Bone marrow aspirate smear: 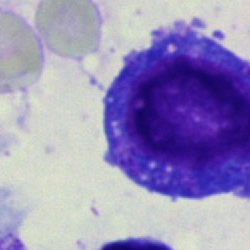

Classification = monocyte.